Bone marrow aspirate smear.
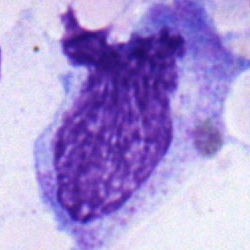
Q: What cell is this?
A: A myelocyte.